Bone marrow aspirate smear — 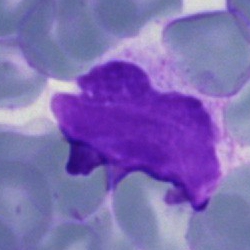

Classification: artifact.